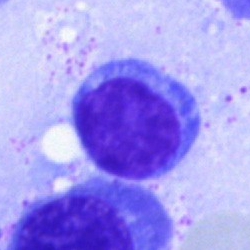Q: What is shown here?
A: It is a lymphocyte.